Field centered on one cell; bone marrow aspirate smear; 40× oil immersion.
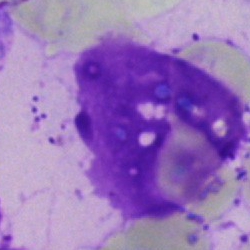
Morphological class — artefact.